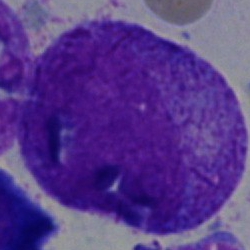Specimen: bone marrow smear.
Cell type: promyelocyte.
Lineage: myeloid.